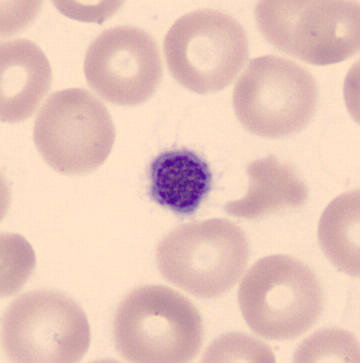
Platelet.

Preparation: Peripheral blood film. CellaVision DM96. 360×363 px.